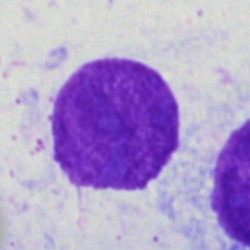 An artefact.